Bone marrow smear · May-Grünwald-Giemsa/Pappenheim stain
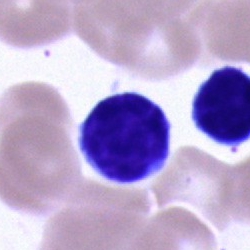The cell shown is a lymphocyte.